250 by 250 pixels; bone marrow smear.
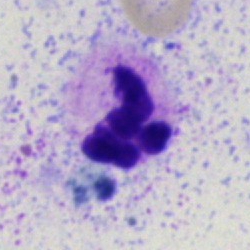

Specimen: bone marrow aspirate smear.
Cell: segmented neutrophil.